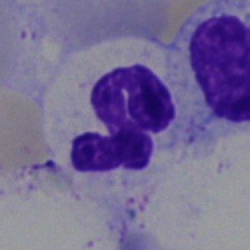

Morphological class = segmented neutrophil.